Bone marrow smear: 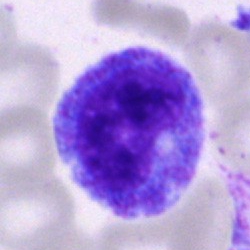 Impression → promyelocyte.